MGG-stained. Cell of interest centered in the field. Peripheral blood film:
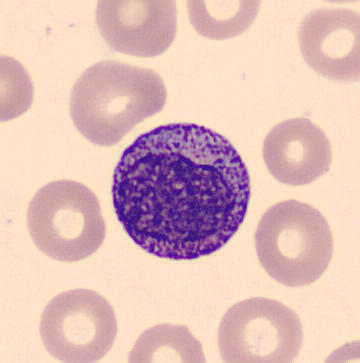
Impression — progranulocyte.